40× oil immersion. Bone marrow aspirate smear. 250×250: 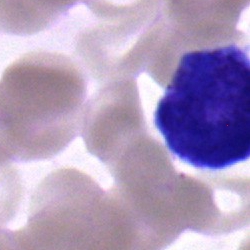 A blast cell.